Bone marrow smear: 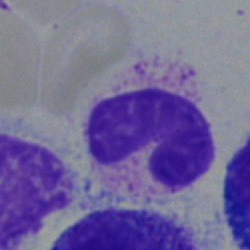{"cell_type": "band neutrophil"}